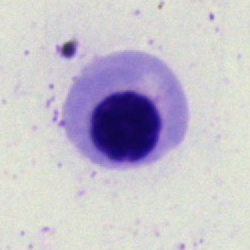

Specimen: bone marrow smear.
Classification: nucleated red blood cell.
Lineage: erythroid.